Bone marrow smear · Pappenheim-stained.
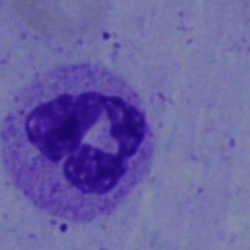
Morphology consistent with a polymorphonuclear neutrophil.